May-Grünwald-Giemsa stain · bone marrow aspirate smear · image size 250×250.
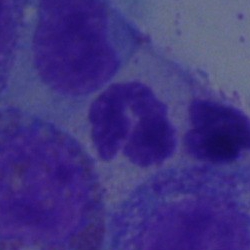Specimen: bone marrow aspirate smear.
Classification: polymorphonuclear neutrophil.